Peripheral blood smear.
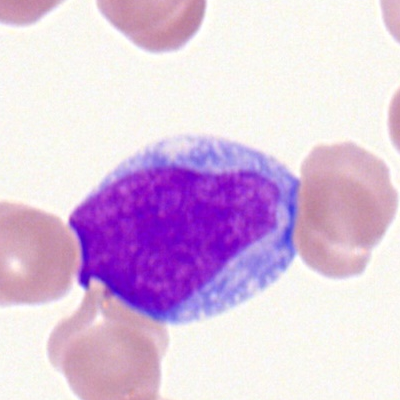 Showing a myeloblast.